Peripheral blood film. 100× oil immersion. Romanowsky-stained:
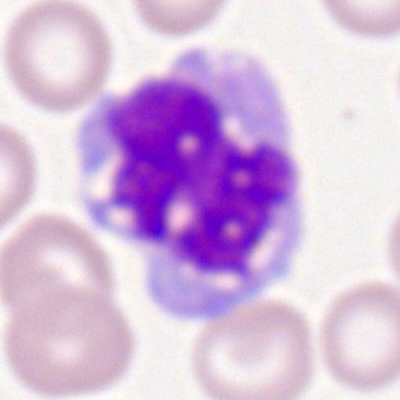
Morphology — monocyte.